Bone marrow smear:
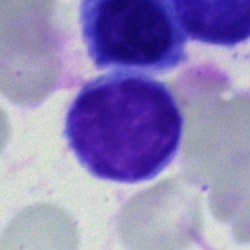

Morphology consistent with a lymphocyte.